40× objective, oil immersion. Bone marrow aspirate smear:
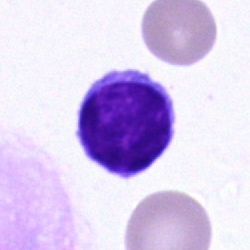Q: What type of cell is this?
A: It is a lymphocyte.